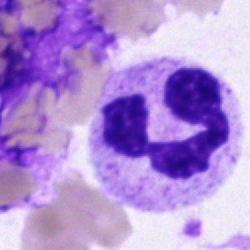 Specimen: bone marrow smear.
Cell: polymorphonuclear neutrophil.
Lineage: myeloid.